Peripheral blood smear.
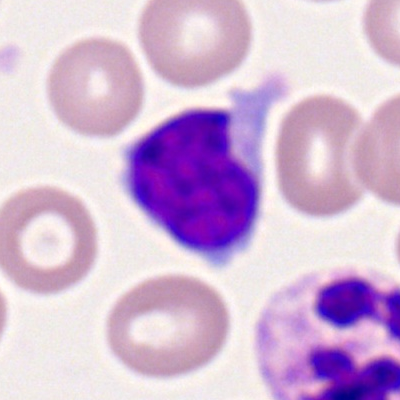The cell shown is a typical lymphocyte.